Bone marrow aspirate smear. 250×250 px: 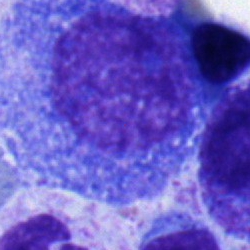 This is a progranulocyte.